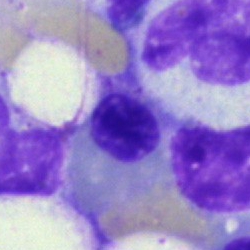
Classification — erythroblast.